Pappenheim-stained; bone marrow aspirate smear:
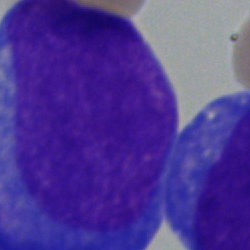
Classification = blast cell.